May-Grünwald-Giemsa stain. Bone marrow aspirate smear:
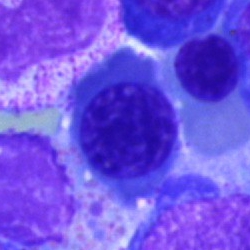
Specimen: bone marrow smear.
Cell type: nucleated red cell.